Bone marrow smear; 40× oil immersion: 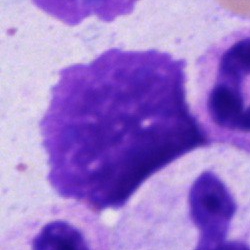

Classification: artefact.